Bone marrow smear: 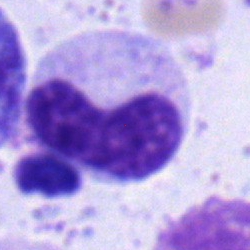 Q: What cell is this?
A: This is a band-form neutrophil.